Bone marrow smear:
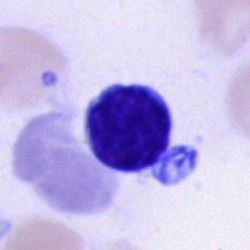Q: What cell is this?
A: A lymphocyte.